Bone marrow aspirate smear; 250×250 px:
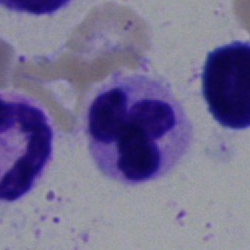
Q: What cell is this?
A: A neutrophil (segmented).